250×250; bone marrow aspirate smear: 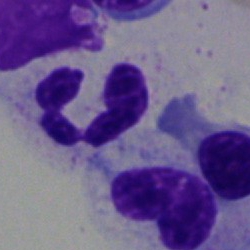Q: What type of cell is this?
A: A polymorphonuclear neutrophil.